Bone marrow aspirate smear; 250 by 250 pixels: 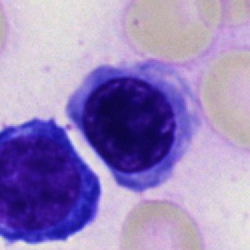

Q: Identify the cell.
A: This is a nucleated red blood cell.